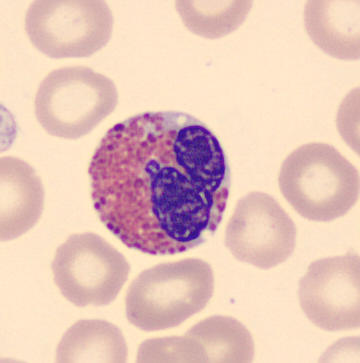Peripheral blood smear.
Identified as an eosinophil.